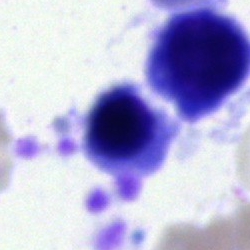 Bone marrow aspirate smear, cell at the center — nucleated red blood cell.